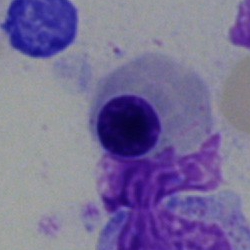

The cell type is normoblast.